Field centered on one cell; 250 by 250 pixels; bone marrow smear.
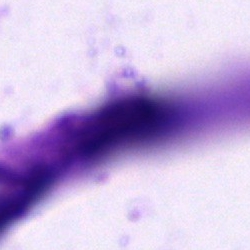

Cell type — artefact.